Peripheral blood film — 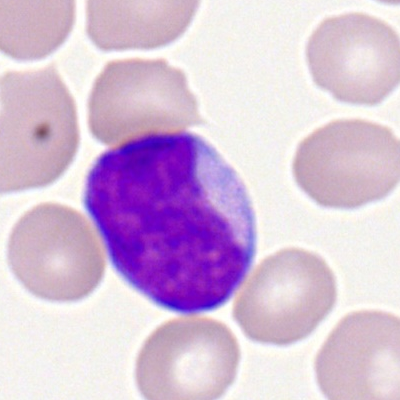

Cell at the center identified as a myeloblast.